Bone marrow smear.
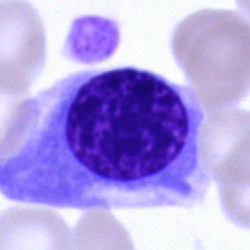 Nucleated red blood cell.